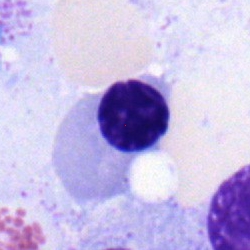 A nucleated red blood cell.